Cell of interest centered in the field · bone marrow aspirate smear — 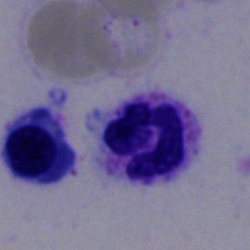

Classification: neutrophil (segmented).